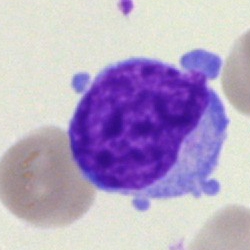Impression — blast cell.